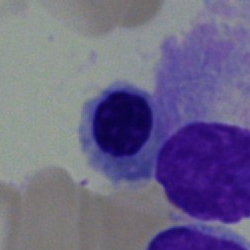
Specimen: bone marrow aspirate smear.
Morphological class: nucleated red cell.
Lineage: erythroid.